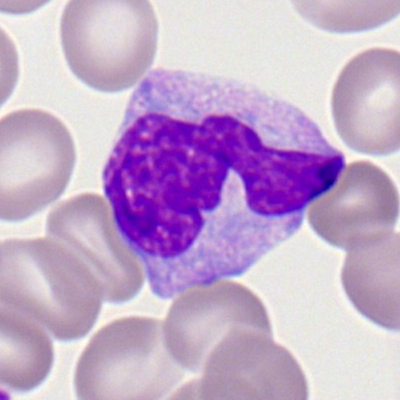

Morphology consistent with a monocyte.